Bone marrow aspirate smear:
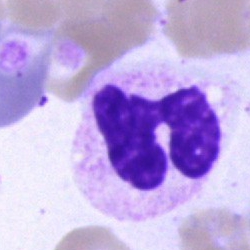 This is a neutrophil (segmented).